40× oil immersion; bone marrow aspirate smear:
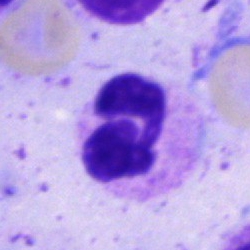Q: What is shown here?
A: It is a segmented neutrophil.